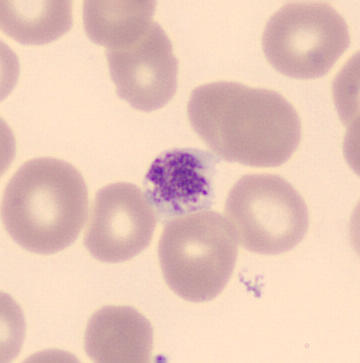
Image: Peripheral blood film. Q: What is shown here?
A: It is a thrombocyte.